Cell of interest centered in the field. Brightfield microscopy, 40× oil immersion. Bone marrow smear.
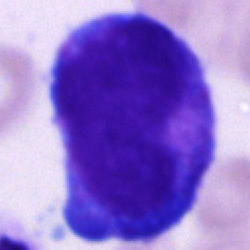
Showing an unidentifiable cell.